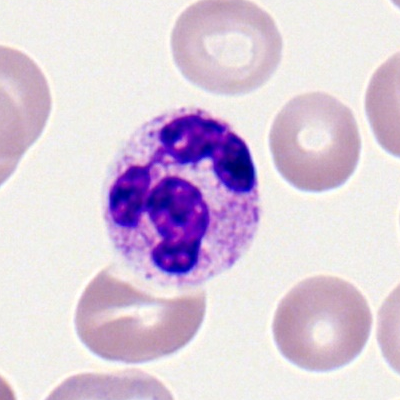 The cell shown is a neutrophil (segmented).